Bone marrow smear
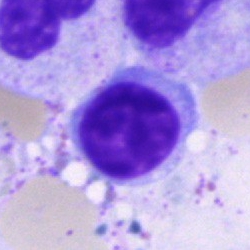Cell type = lymphocyte.